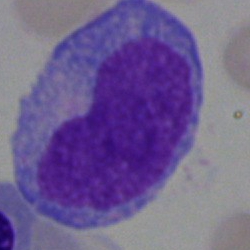

A monocyte.